Bone marrow aspirate smear:
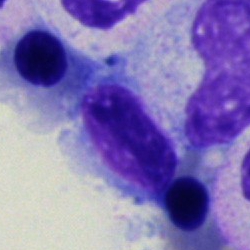

A lymphocyte.